Cell of interest centered in the field; bone marrow aspirate smear.
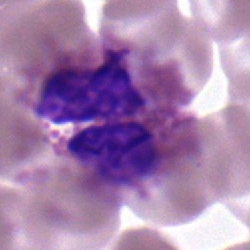Morphology consistent with an eosinophil.